Peripheral blood film · Romanowsky-stained
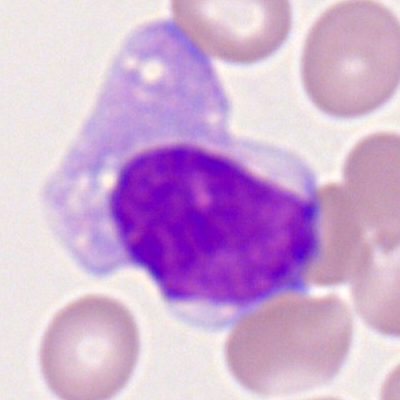
The cell is monocyte.